Bone marrow smear — 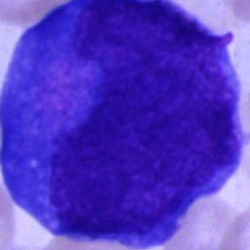

Impression — blast cell.